Peripheral blood smear.
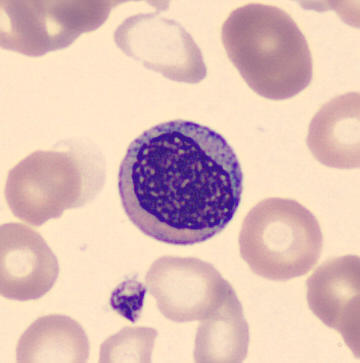
Q: What cell is this?
A: Myelocyte.